Bone marrow aspirate smear; May-Grünwald-Giemsa/Pappenheim stain — 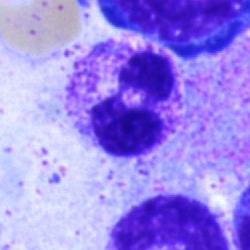
{"cell_type": "polymorphonuclear neutrophil", "lineage": "myeloid"}